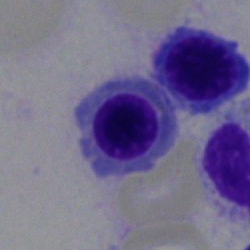The cell is nucleated red blood cell.